Bone marrow smear: 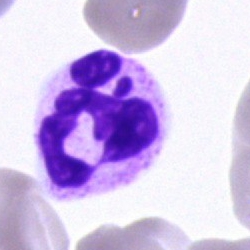
Specimen: bone marrow smear.
Cell type: polymorphonuclear neutrophil.
Lineage: myeloid.